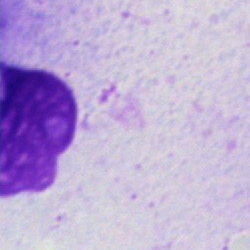{"cell_type": "artifact"}